Bone marrow aspirate smear. MGG-stained.
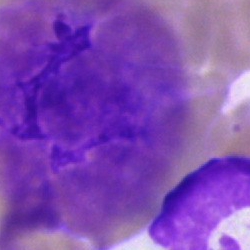

The morphological class is artifact.